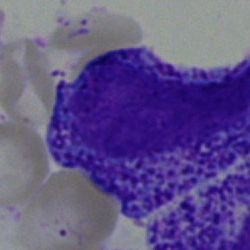Specimen: bone marrow smear.
Morphological class: myelocyte.
Lineage: myeloid.